Image size 250×250. Bone marrow aspirate smear:
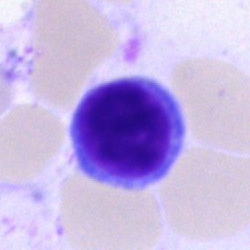
Q: Which cell type is shown here?
A: Lymphocyte.